Bone marrow smear · brightfield microscopy, 40× oil immersion — 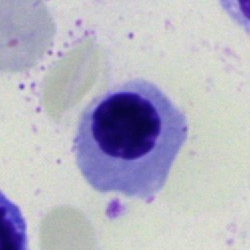Morphology — nucleated red cell.